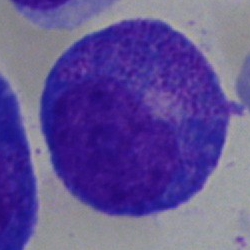

Q: What type of cell is this?
A: This is a promyelocyte.